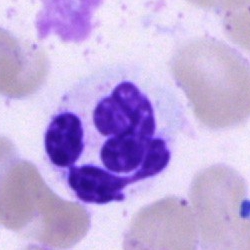Cell at the center identified as a polymorphonuclear neutrophil.